Bone marrow aspirate smear: 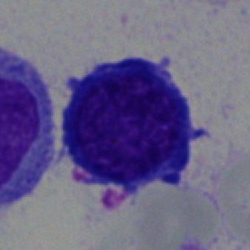
Nucleated red blood cell.